Bone marrow smear; 250×250:
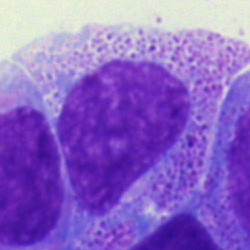
The cell type is progranulocyte.